250×250. Pappenheim-stained. Bone marrow smear — 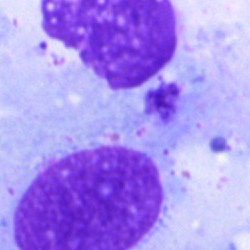

{"cell_type": "artefact"}